Peripheral blood film — 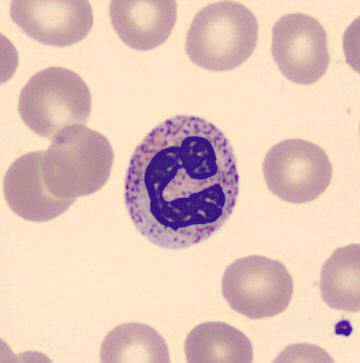

Showing a segmented neutrophil.